Bone marrow aspirate smear:
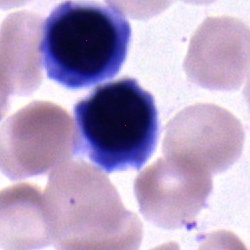

A lymphocyte.